Bone marrow aspirate smear. Brightfield microscopy, 40× oil immersion: 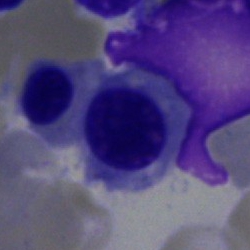
Normoblast.